Cropped around one cell; bone marrow smear:
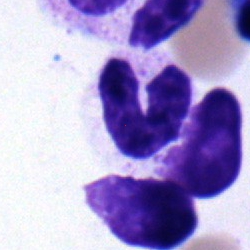{"cell_type": "stab cell", "lineage": "myeloid"}